250×250. Brightfield, 40× oil-immersion objective. Bone marrow smear
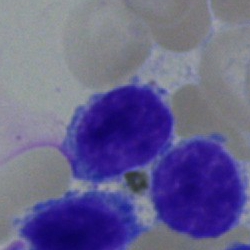A lymphocyte.